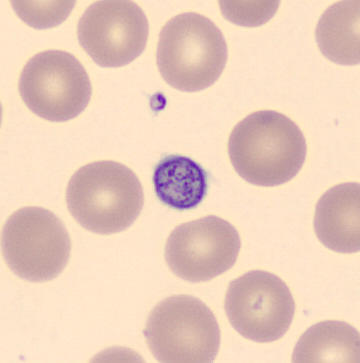

Showing a platelet (thrombocyte). Acquisition: Peripheral blood film.